Bone marrow aspirate smear.
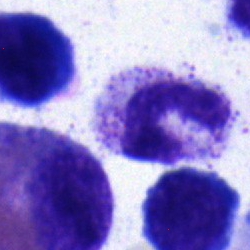
Q: What cell is this?
A: Neutrophil (band).